Cropped around one cell. Bone marrow aspirate smear — 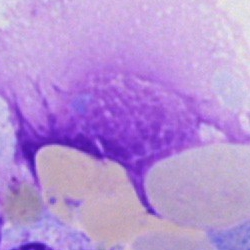

Morphology consistent with an artifact.